Bone marrow aspirate smear — 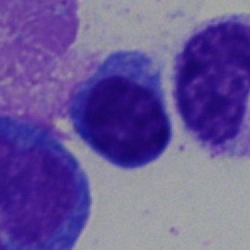 Showing a lymphocyte.